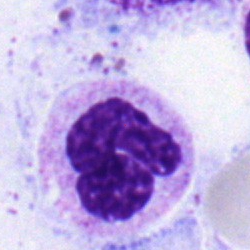

Q: Which cell type is shown here?
A: This is a stab cell.